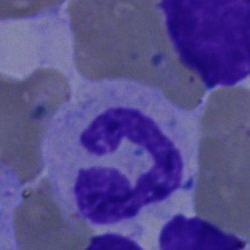Bone marrow aspirate smear, cell at the center — polymorphonuclear neutrophil.